250×250 px · bone marrow aspirate smear.
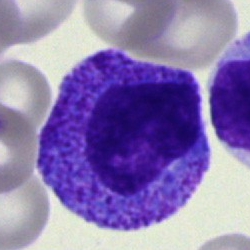
Specimen: bone marrow aspirate smear.
Morphological class: myelocyte.
Lineage: myeloid.